Bone marrow smear. Image size 250×250.
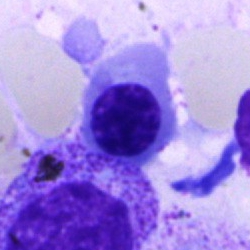The morphological class is nucleated red cell.